Bone marrow aspirate smear. Brightfield, 40× oil-immersion objective: 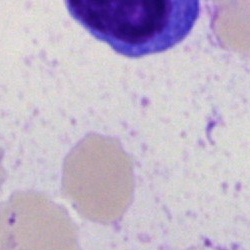 Morphological class = artefact.